Bone marrow smear. Field centered on one cell:
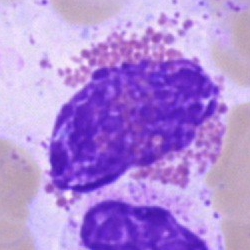
{"cell_type": "eosinophilic granulocyte", "lineage": "myeloid"}